Bone marrow aspirate smear. May-Grünwald-Giemsa/Pappenheim stain
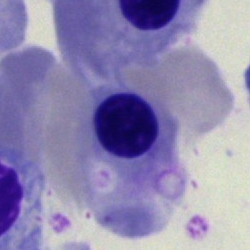

Morphology consistent with a nucleated red blood cell.